Bone marrow smear:
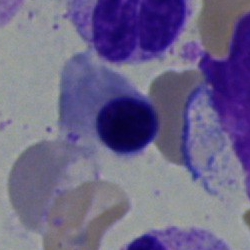

Normoblast.